Bone marrow smear; 40× oil immersion; image size 250×250.
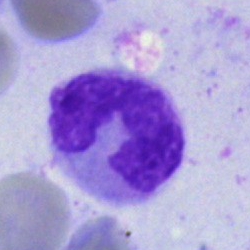 Q: What cell is this?
A: Stab cell.